Bone marrow aspirate smear
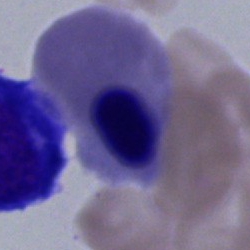

Specimen: bone marrow smear.
Classification: nucleated red cell.
Lineage: erythroid.